Peripheral blood film · 360×363 px · imaged on a CellaVision DM96 analyser
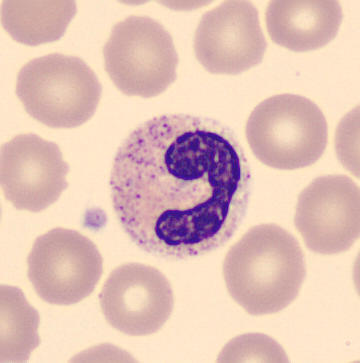

Cell type = band neutrophil.